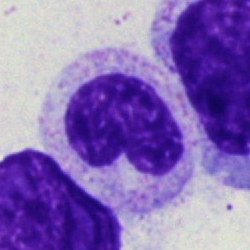
Band-form neutrophil.